Pappenheim-stained. Bone marrow aspirate smear. 250 by 250 pixels
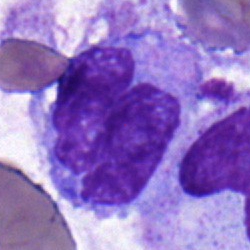 The morphological class is monocyte.